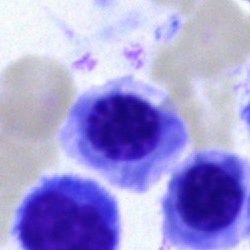

A nucleated red blood cell on a bone marrow smear.